Pappenheim-stained. Bone marrow aspirate smear:
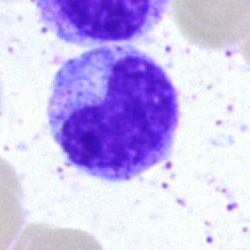 The cell shown is a metamyelocyte.